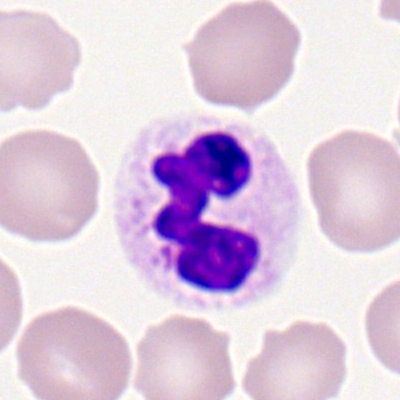

Showing a segmented neutrophil.